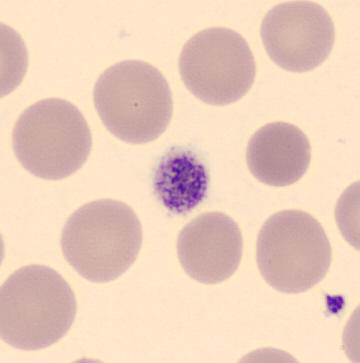Preparation: Peripheral blood smear.
Cell type: platelet (thrombocyte).